Peripheral blood film:
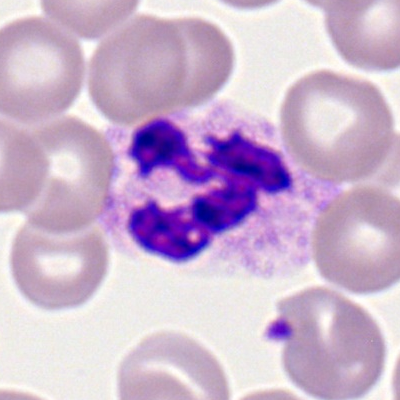
The classification is polymorphonuclear neutrophil.